Bone marrow aspirate smear — 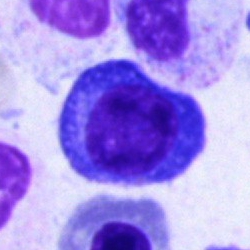

Q: Identify the cell.
A: This is a plasmacyte.